Bone marrow smear: 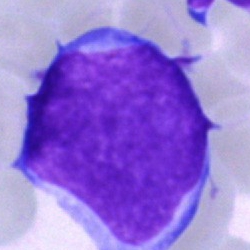The cell shown is a blast.